MGG-stained; bone marrow aspirate smear — 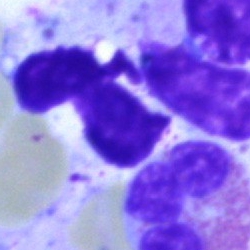Q: What is shown here?
A: This is an artefact.